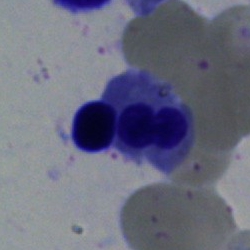

The cell type is normoblast.